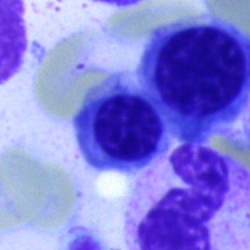

A normoblast on a bone marrow smear.